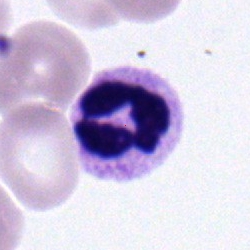
Cell — polymorphonuclear neutrophil.